Bone marrow smear:
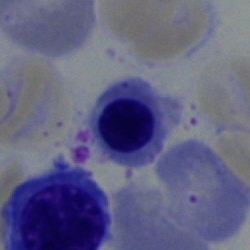
The cell is erythroblast.